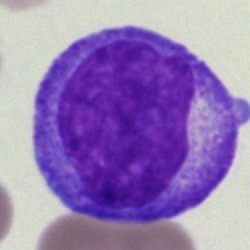

Impression → blast.